Bone marrow smear:
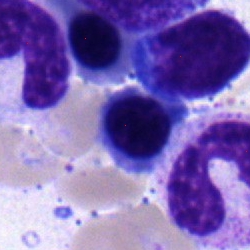The cell type is erythroblast.